Cropped around one cell. Bone marrow smear:
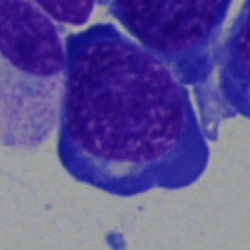
The cell type is nucleated red blood cell.